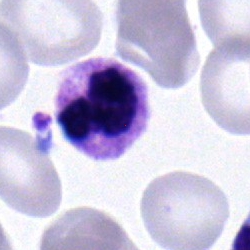 Classification — segmented neutrophil.